250×250. Bone marrow smear:
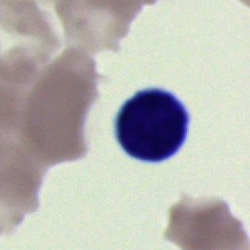

Morphology consistent with a lymphocyte.